Peripheral blood smear. Romanowsky-stained
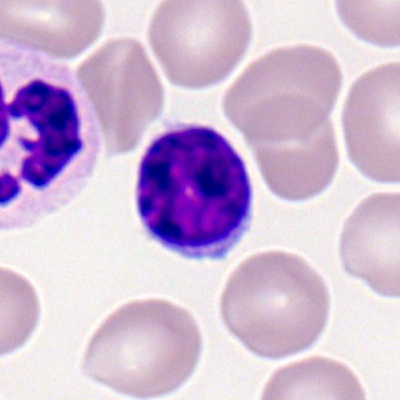 Q: What type of cell is this?
A: Lymphocyte.